Bone marrow smear
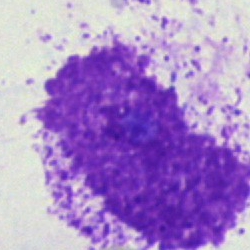Impression → artifact.